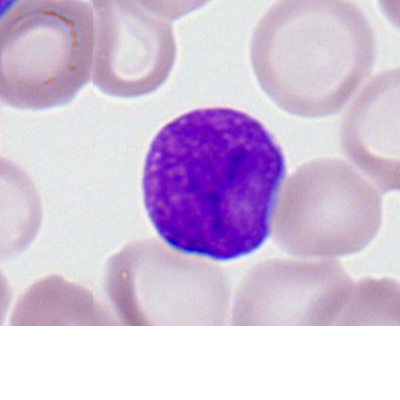

Morphological class: myeloblast.